Bone marrow aspirate smear
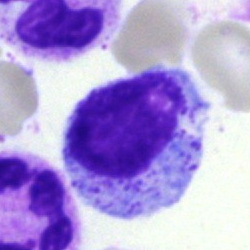 This is a myelocyte.